Image size 250×250 · bone marrow smear
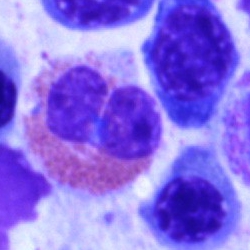
Impression → eosinophil.